Peripheral blood film — 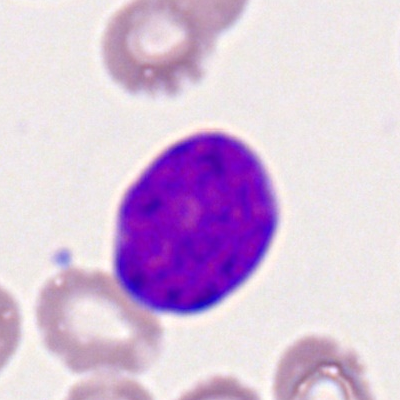
Morphology consistent with a myeloid blast.